Bone marrow aspirate smear:
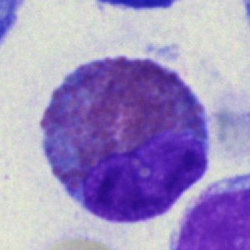 Showing an eosinophil.